Bone marrow aspirate smear — 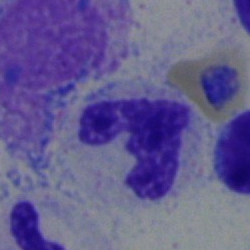 The cell shown is a segmented neutrophil.